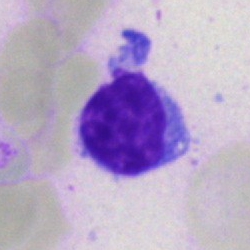

Cell — lymphocyte.